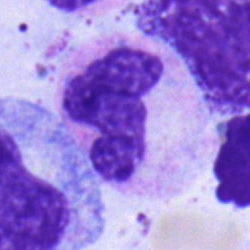
Cell type = polymorphonuclear neutrophil.